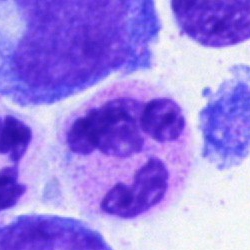Specimen: bone marrow smear.
Cell type: segmented neutrophil.